250×250 px. 40× objective, oil immersion. Bone marrow smear — 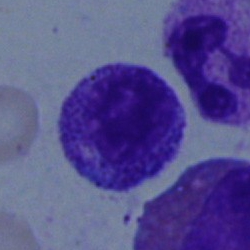

A myelocyte.